Bone marrow smear
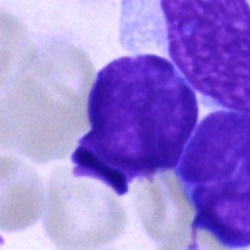 Specimen: bone marrow smear.
Classification: blast.